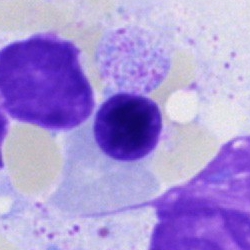 Cell type = nucleated red cell.